Bone marrow smear:
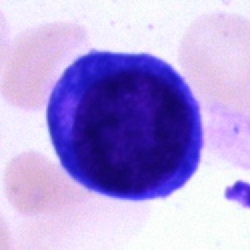

Cell type: pronormoblast.